Bone marrow smear.
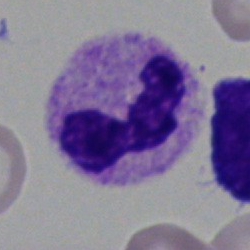

Morphology — segmented neutrophil.